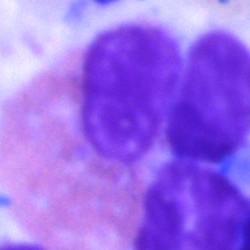 Q: Identify the cell.
A: Eosinophil.